Peripheral blood smear
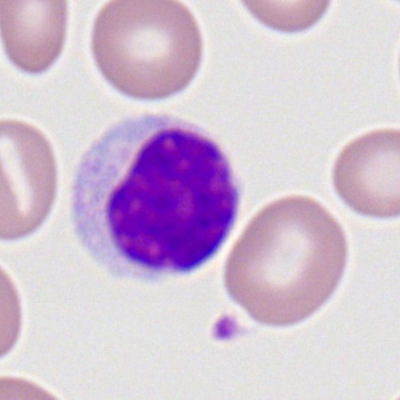
Classification — lymphocyte.